Bone marrow smear
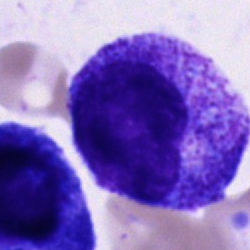

Cell at the center identified as a progranulocyte.